Bone marrow smear · 250×250 px — 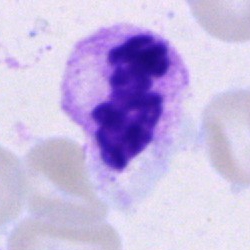 Cell type = polymorphonuclear neutrophil.